Cropped around one cell · bone marrow aspirate smear.
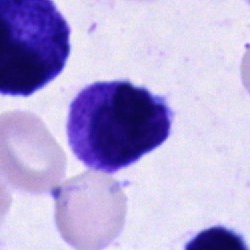 Cell: unidentifiable cell.